Romanowsky-type stain. Single-cell crop. Peripheral blood smear:
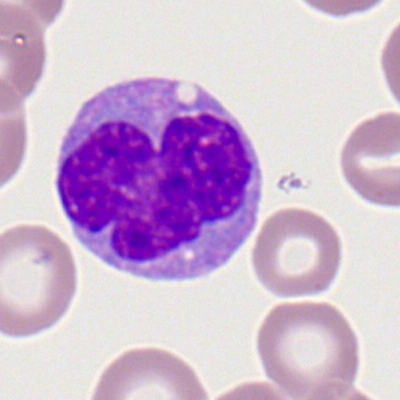The cell is monocyte.